Bone marrow smear.
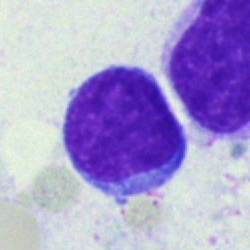 Q: What is the morphological classification of this cell?
A: It is a blast.